Bone marrow aspirate smear
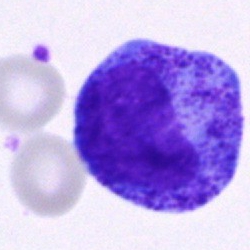 Specimen: bone marrow smear.
Morphological class: promyelocyte.
Lineage: myeloid.